Brightfield, 40× oil-immersion objective; bone marrow smear; 250×250 px — 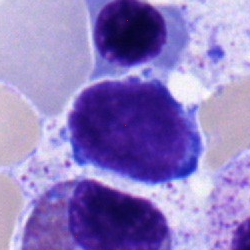
Showing a blast cell.